Bone marrow aspirate smear; single-cell crop.
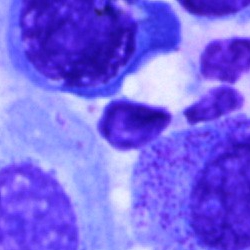Morphology consistent with an artifact.